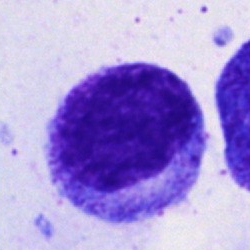
Cell at the center identified as a promyelocyte.